Bone marrow aspirate smear
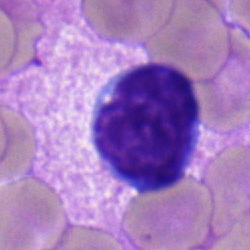Morphology — lymphocyte.